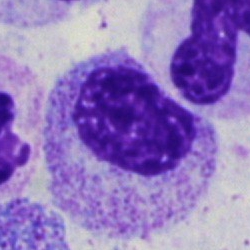 Cell at the center identified as a myelocyte.